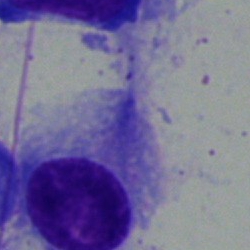
Specimen: bone marrow aspirate smear.
Classification: plasmacyte.